Peripheral blood smear; May Grünwald-Giemsa stain: 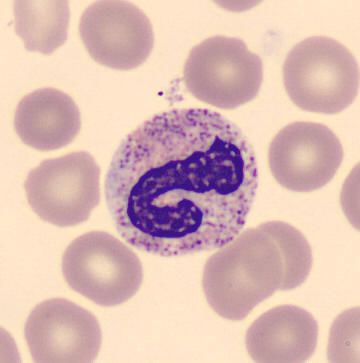
Specimen: peripheral blood smear.
Classification: neutrophil (band).
Lineage: myeloid.